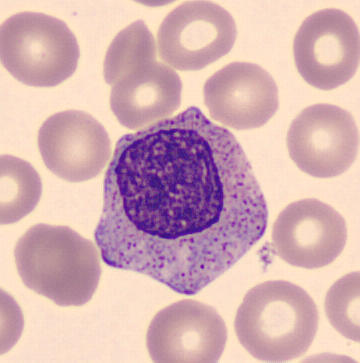

Peripheral blood film. Q: What is this?
A: Myelocyte.